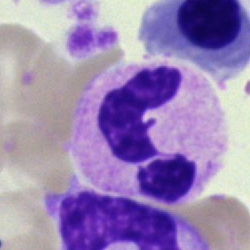

Showing a neutrophil (segmented).